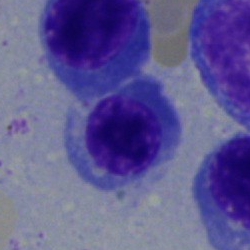Morphology consistent with a normoblast.